Brightfield, 40× oil-immersion objective. Bone marrow aspirate smear. May-Grünwald-Giemsa stain.
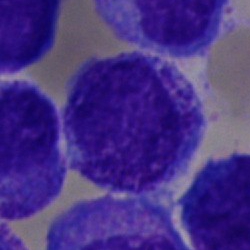
Q: What is the morphological classification of this cell?
A: This is a blast.